Bone marrow smear
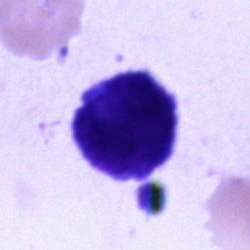

{"cell_type": "unidentifiable cell"}